Bone marrow smear. Single-cell crop — 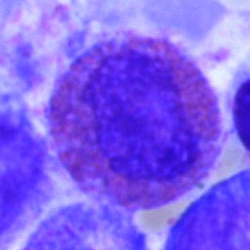 An eosinophil.